Bone marrow aspirate smear: 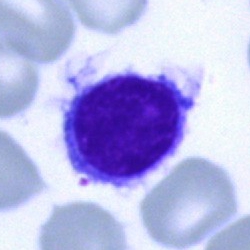 Morphology consistent with a lymphocyte.